Bone marrow smear. Pappenheim-stained. Brightfield, 40× oil-immersion objective.
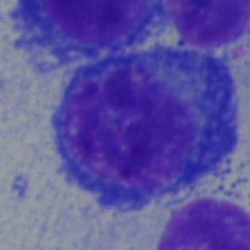
Q: What is shown here?
A: Plasma cell.